Bone marrow aspirate smear.
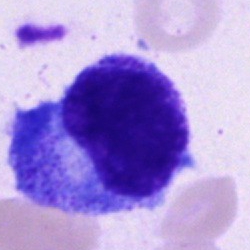
This is a promyelocyte.